Peripheral blood film:
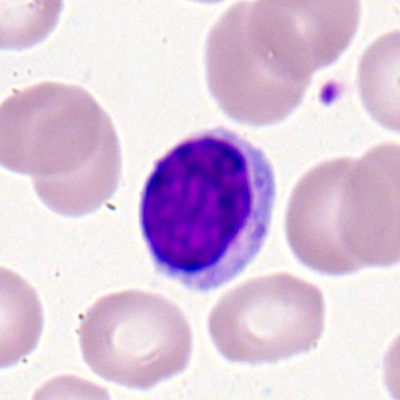Specimen: peripheral blood film.
Classification: typical lymphocyte.
Lineage: lymphoid.